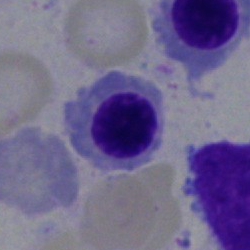 Bone marrow smear showing a normoblast.